May-Grünwald-Giemsa/Pappenheim stain; image size 250×250; bone marrow smear — 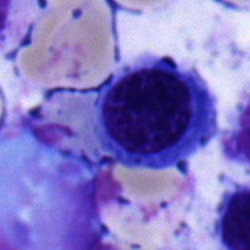 Morphology → nucleated red cell.